May-Grünwald-Giemsa/Pappenheim stain · bone marrow smear: 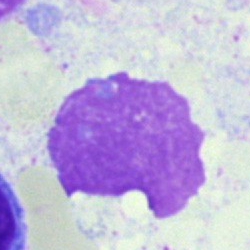 Q: What is shown here?
A: An artefact.